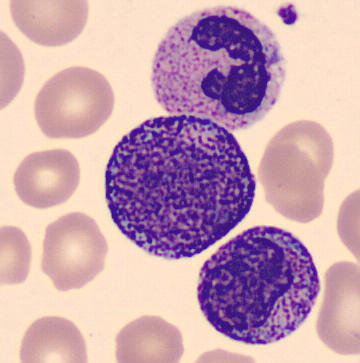

Cell of interest centered in the field; peripheral blood film.

Q: Identify the cell.
A: It is a promyelocyte.